Single-cell crop · bone marrow aspirate smear — 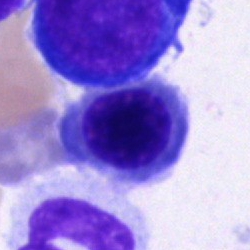
A nucleated red blood cell.